Bone marrow aspirate smear: 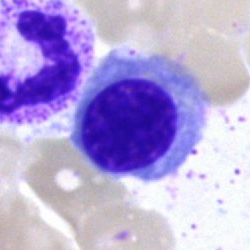
Specimen: bone marrow aspirate smear.
Morphological class: normoblast.
Lineage: erythroid.